Bone marrow smear.
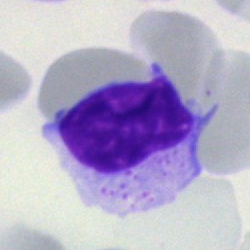 Q: What cell is this?
A: A myelocyte.